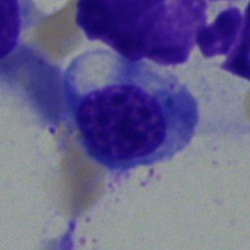
Morphology consistent with a normoblast.